Bone marrow smear
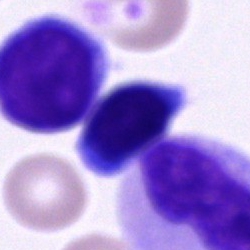This is an unidentifiable cell.